250 by 250 pixels; cell of interest centered in the field; bone marrow aspirate smear.
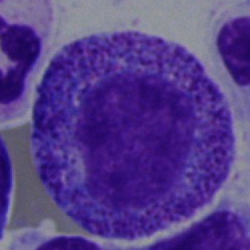 Q: What type of cell is this?
A: It is a promyelocyte.